May-Grünwald-Giemsa stain. 250×250 px. Bone marrow aspirate smear
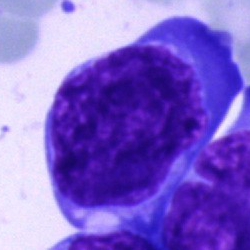 {"cell_type": "blast cell"}